Bone marrow aspirate smear: 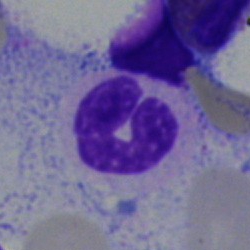
The morphological class is polymorphonuclear neutrophil.